Bone marrow smear:
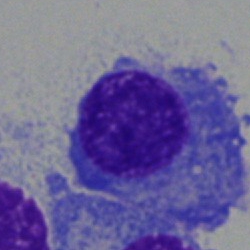

A plasmacyte.